Bone marrow aspirate smear — 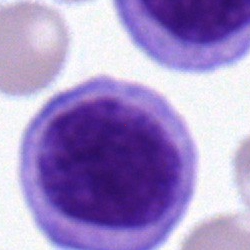Cell at the center identified as a lymphocyte.